40× objective, oil immersion. Bone marrow aspirate smear
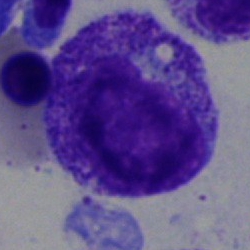
Cell type = myelocyte.